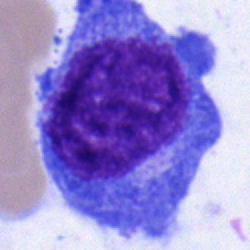
The classification is plasma cell.